Bone marrow aspirate smear: 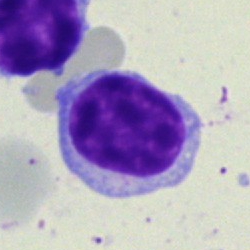 The morphological class is lymphocyte.